Bone marrow aspirate smear: 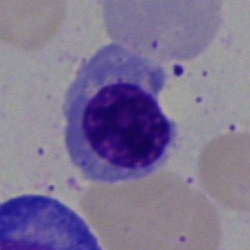
Q: Identify the cell.
A: A normoblast.